Romanowsky stain; peripheral blood smear.
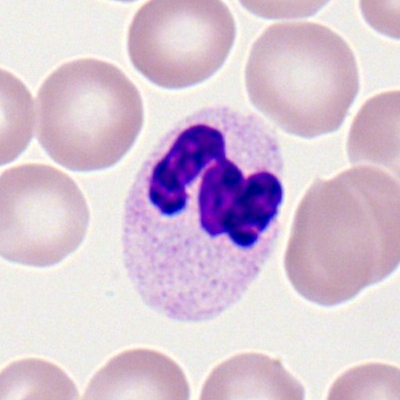

The classification is segmented neutrophil.